Bone marrow smear. MGG-stained: 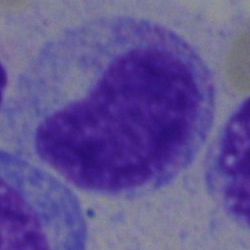 The classification is metamyelocyte.